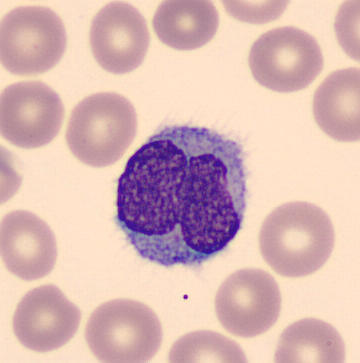
Cell — monocyte.
Peripheral blood film.